40× objective, oil immersion. Bone marrow smear: 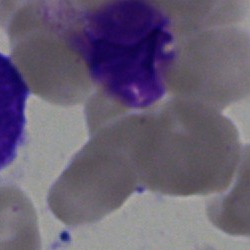 Classification = artefact.